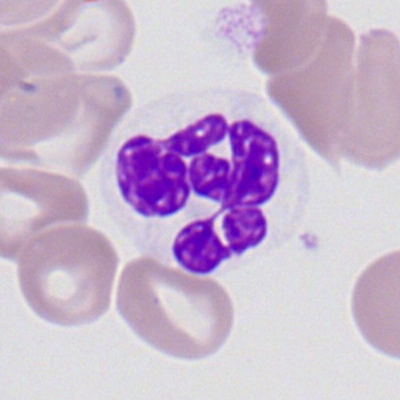Morphological class: segmented neutrophil.